Bone marrow aspirate smear: 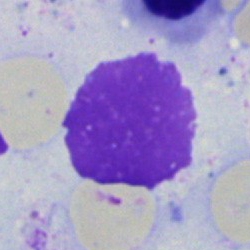 Morphological class — artefact.